Bone marrow smear: 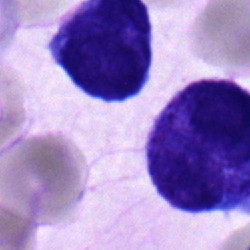
Morphology — blast.